Bone marrow aspirate smear: 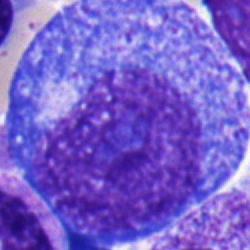

Q: Identify the cell.
A: A progranulocyte.